May-Grünwald-Giemsa/Pappenheim stain · bone marrow aspirate smear — 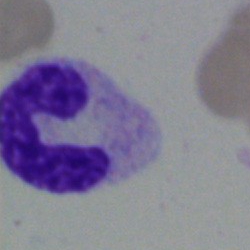

Impression — band neutrophil.